Bone marrow smear
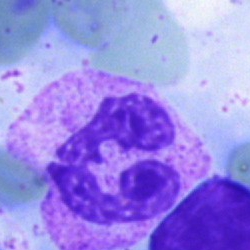 Morphological class = neutrophil (segmented).